Bone marrow aspirate smear: 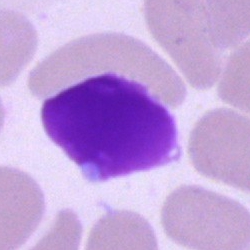 Specimen: bone marrow aspirate smear.
Morphological class: artefact.